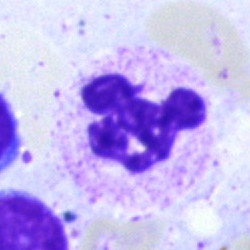

{"cell_type": "segmented neutrophil", "lineage": "myeloid"}